Bone marrow smear.
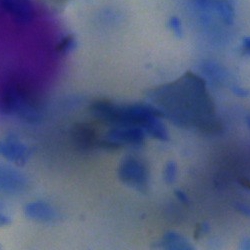

Q: What is shown here?
A: An artifact.